Bone marrow smear
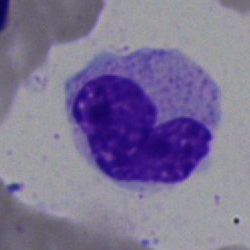This is a stab cell.